May-Grünwald-Giemsa stain · bone marrow smear · cell of interest centered in the field: 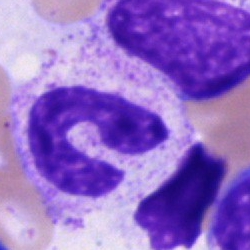
Morphological class: band neutrophil.